250×250. Brightfield microscopy, 40× oil immersion. Bone marrow smear
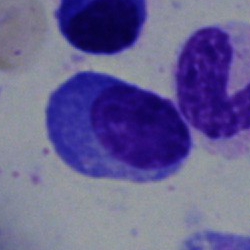The classification is plasma cell.